Pappenheim-stained; 250 by 250 pixels; bone marrow aspirate smear
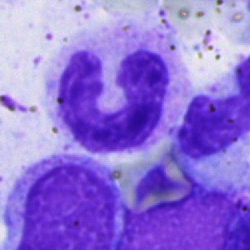 Morphological class = neutrophil (band).